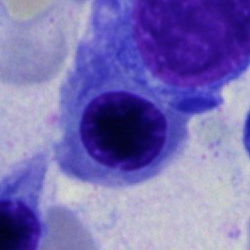

A nucleated red blood cell.